Bone marrow aspirate smear; single-cell crop
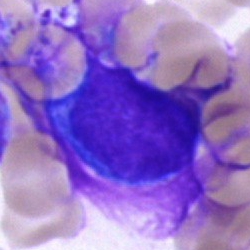 Morphology consistent with an artifact.